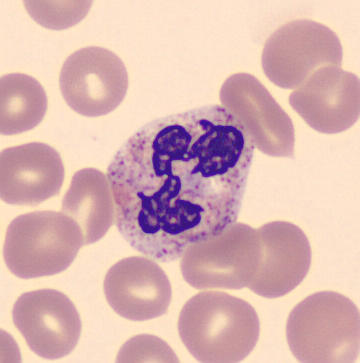

Specimen: peripheral blood smear.
Morphological class: segmented neutrophil.
Lineage: myeloid.